Peripheral blood film
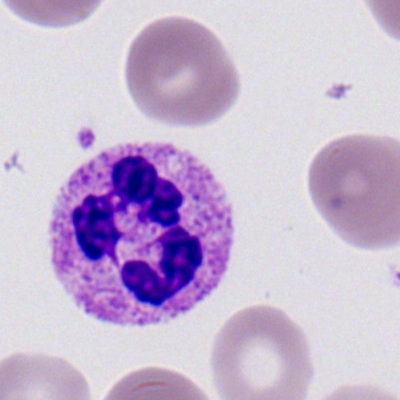Q: What type of cell is this?
A: It is a segmented neutrophil.